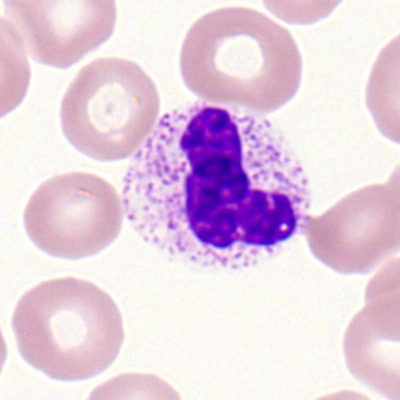
Morphology → neutrophil (segmented).